Bone marrow smear · cropped around one cell · May-Grünwald-Giemsa stain
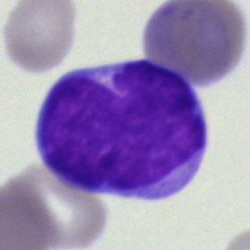
Q: Which cell type is shown here?
A: Blast.